Bone marrow aspirate smear — 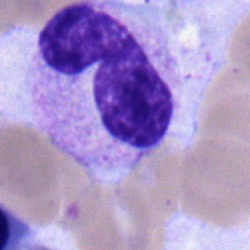

Morphology consistent with a band neutrophil.